Image size 250×250; bone marrow aspirate smear.
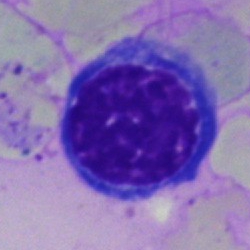 Morphological class = nucleated red blood cell.